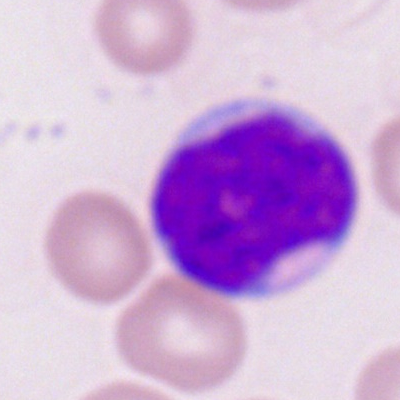The cell is myeloid blast.